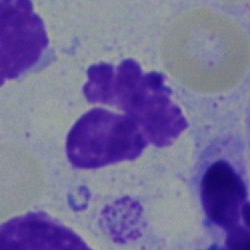Single-cell crop from a bone marrow smear: segmented neutrophil.